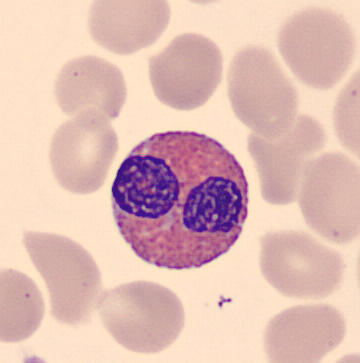Cell at the center identified as an eosinophilic granulocyte.
Peripheral blood film.